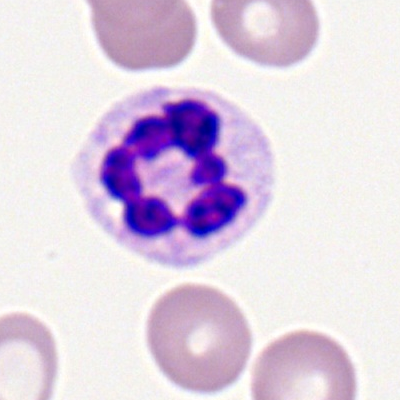
Classification — segmented neutrophil.